Bone marrow smear — 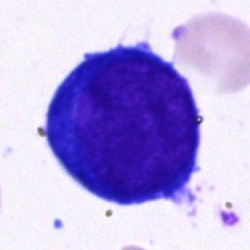
Morphological class = proerythroblast.